Bone marrow smear: 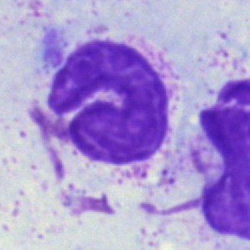 The classification is artifact.